Bone marrow smear — 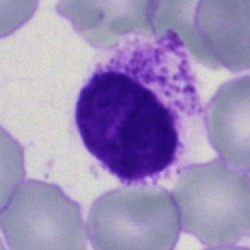

Artefact.